Bone marrow aspirate smear
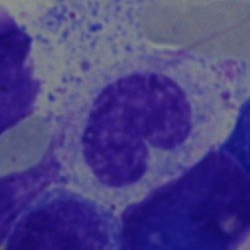 The cell is band neutrophil.